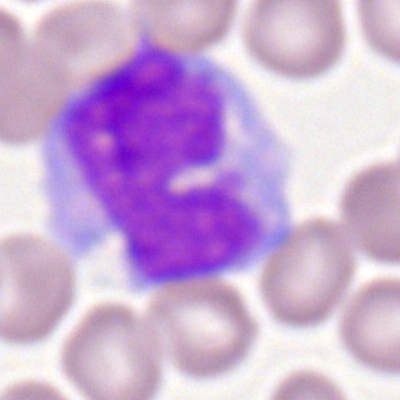

A monocyte on a peripheral blood smear.